Bone marrow aspirate smear. Cell of interest centered in the field: 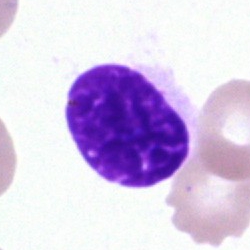Cell — artefact.